Bone marrow aspirate smear. Cropped around one cell:
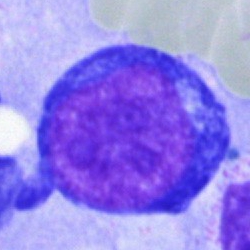
Cell type — erythroblast.